Bone marrow smear. 250 by 250 pixels: 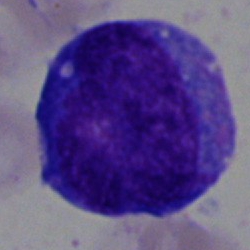

Showing a blast.